250×250; bone marrow aspirate smear; single-cell crop — 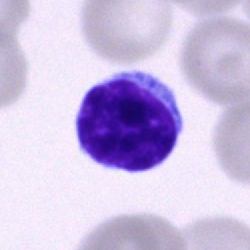
Q: Identify the cell.
A: A lymphocyte.